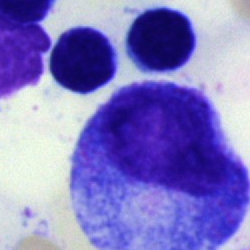 A promyelocyte on a bone marrow smear.